Bone marrow smear.
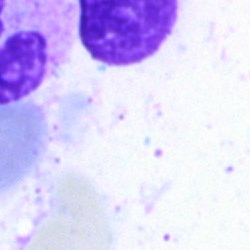
This is an artefact.